Bone marrow aspirate smear: 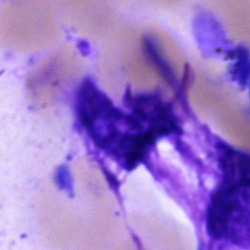An artifact.